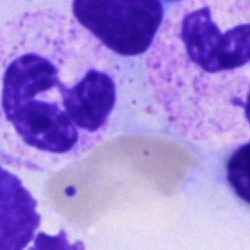

Cell — polymorphonuclear neutrophil.